May-Grünwald-Giemsa stain; brightfield microscopy, 40× oil immersion; bone marrow aspirate smear
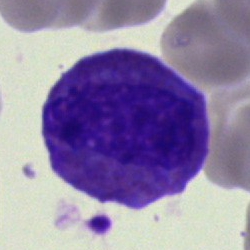Cell type = eosinophil.